Bone marrow aspirate smear
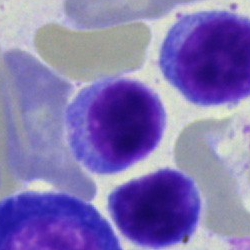A lymphocyte.